Brightfield microscopy, 40× oil immersion; bone marrow aspirate smear.
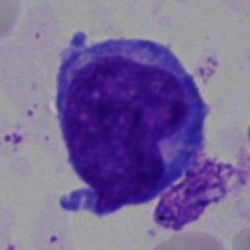Morphology consistent with a blast.